Bone marrow smear.
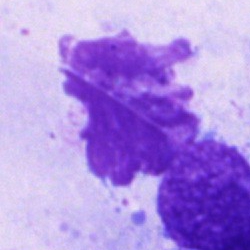

Morphology — artefact.